Bone marrow aspirate smear:
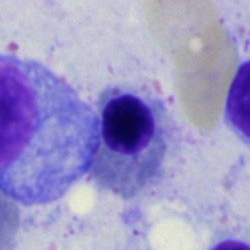 An erythroblast.